250×250 px · bone marrow smear
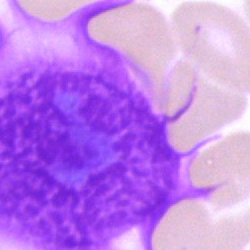

The classification is artifact.